Pappenheim-stained; field centered on one cell; bone marrow aspirate smear — 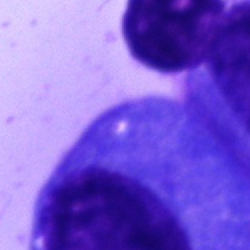
A plasmacyte.